Bone marrow aspirate smear.
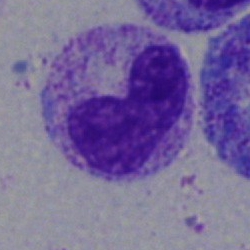

Specimen: bone marrow aspirate smear.
Morphological class: band neutrophil.
Lineage: myeloid.